Bone marrow smear. Pappenheim-stained. 250×250:
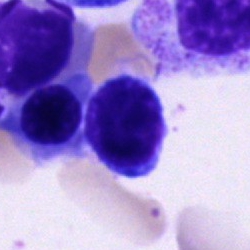Q: What cell is this?
A: A lymphocyte.